Bone marrow aspirate smear:
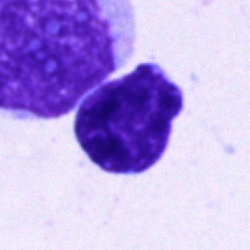 Cell = lymphocyte.